Pappenheim-stained. Brightfield microscopy, 40× oil immersion. Bone marrow aspirate smear:
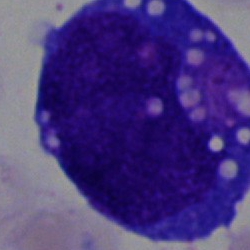

A blast.